Bone marrow smear.
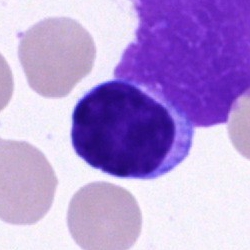Cell type = lymphocyte.